MGG-stained. Bone marrow aspirate smear: 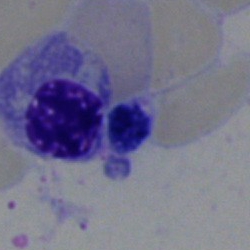

Morphological class — nucleated red blood cell.